Bone marrow aspirate smear · May-Grünwald-Giemsa stain: 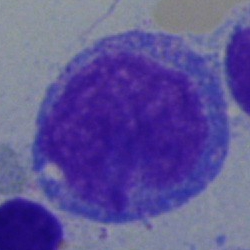

Cell type = blast.